Bone marrow aspirate smear · Pappenheim-stained.
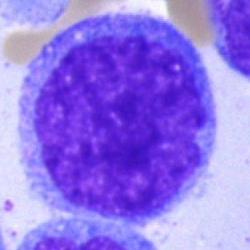Specimen: bone marrow aspirate smear.
Cell type: blast cell.